Bone marrow aspirate smear
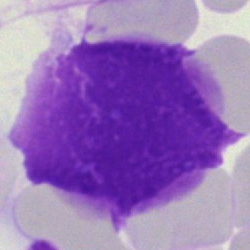Artefact.